Bone marrow aspirate smear; cell of interest centered in the field; 40× oil immersion — 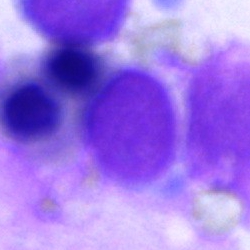

Q: What is shown here?
A: Artefact.